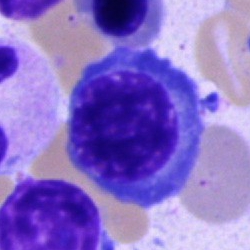 Q: What is the morphological classification of this cell?
A: A nucleated red cell.